Cropped around one cell · bone marrow smear:
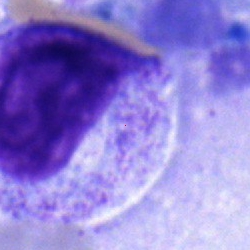 Classification — myelocyte.